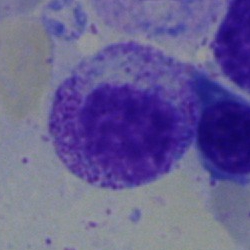
Specimen: bone marrow aspirate smear.
Cell: myelocyte.